Bone marrow smear — 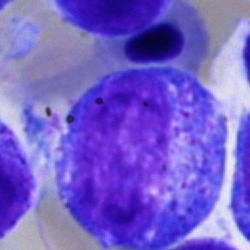Morphological class: promyelocyte.